Bone marrow smear — 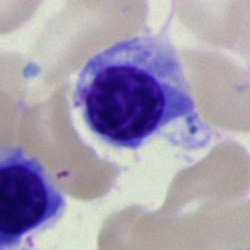Q: What is the morphological classification of this cell?
A: Normoblast.